Bone marrow aspirate smear; 40× oil immersion:
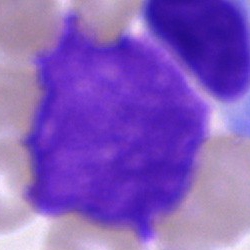

The cell type is artifact.